Bone marrow smear: 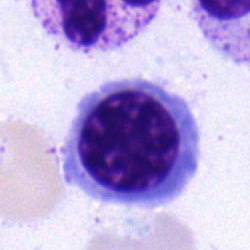 Classification = nucleated red blood cell.